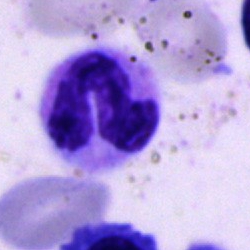

The cell shown is a segmented neutrophil.